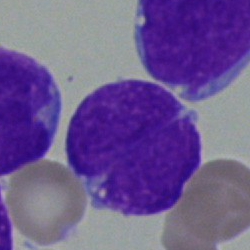

Morphological class: blast.